Bone marrow aspirate smear.
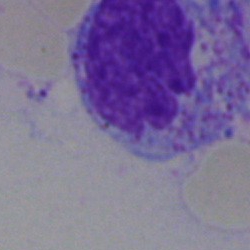 Morphological class: artefact.